Bone marrow smear: 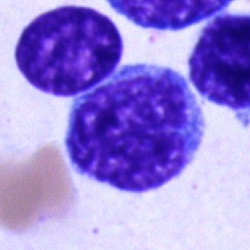
Cell type = promyelocyte.